May-Grünwald-Giemsa stain; bone marrow aspirate smear: 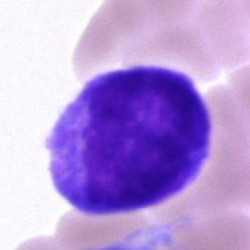 Morphological class: blast.